Bone marrow aspirate smear: 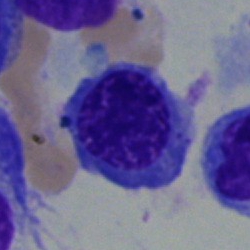

Q: Which cell type is shown here?
A: It is an erythroblast.